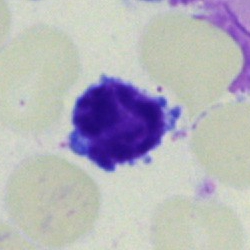A lymphocyte.